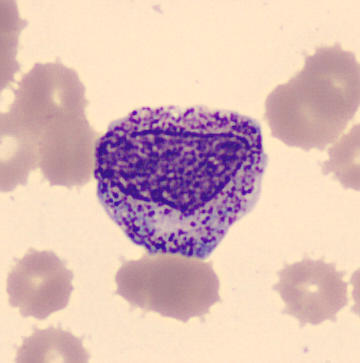

Image: May-Grünwald-Giemsa-stained; peripheral blood smear.

Classification — myelocyte.